Bone marrow smear: 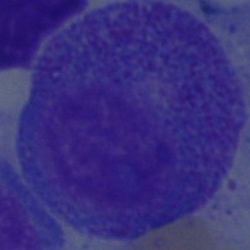

Promyelocyte.